Bone marrow smear.
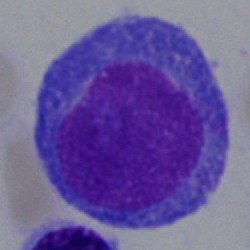
Cell type = blast.